Bone marrow smear.
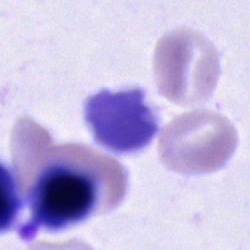
Q: What type of cell is this?
A: Unidentifiable cell.